Bone marrow aspirate smear: 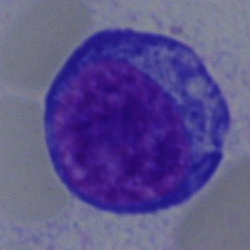{"cell_type": "pronormoblast"}